Bone marrow smear; May-Grünwald-Giemsa/Pappenheim stain; cropped around one cell.
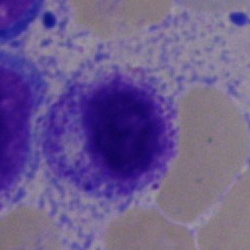Q: What type of cell is this?
A: A myelocyte.